Pappenheim-stained; bone marrow aspirate smear
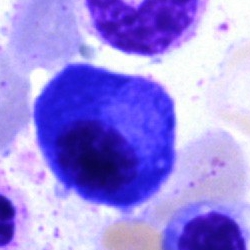Morphology consistent with a plasma cell.